Bone marrow aspirate smear.
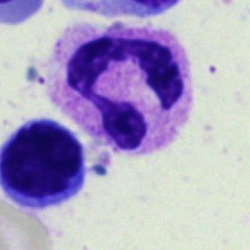
Cell at the center identified as a neutrophil (segmented).